Bone marrow smear: 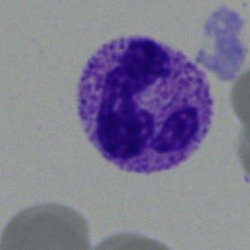 Showing a neutrophil (segmented).